Bone marrow aspirate smear — 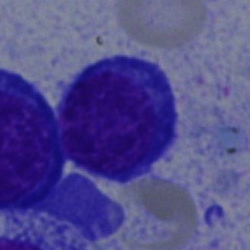The classification is nucleated red blood cell.